Bone marrow smear:
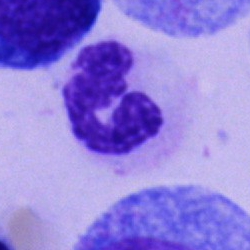

Showing a neutrophil (segmented).